250×250 px · bone marrow smear · single-cell crop — 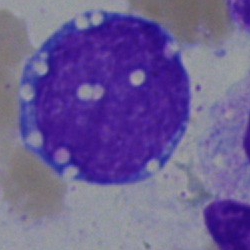The classification is blast.